Bone marrow aspirate smear
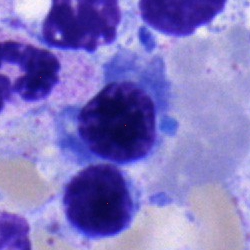 This is a nucleated red blood cell.